Bone marrow aspirate smear · 40× oil immersion
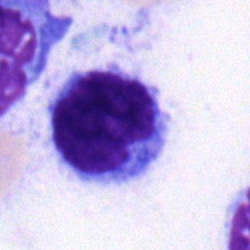
Q: Which cell type is shown here?
A: It is a lymphocyte.